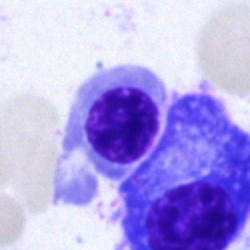Cell type: normoblast.